Bone marrow aspirate smear; May-Grünwald-Giemsa/Pappenheim stain: 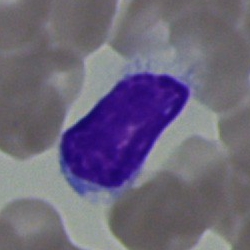Cell — lymphocyte.